Peripheral blood smear
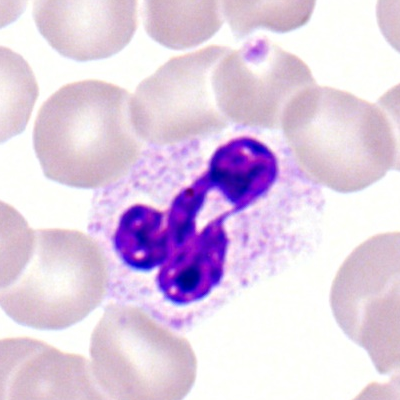 Q: What is the morphological classification of this cell?
A: A polymorphonuclear neutrophil.